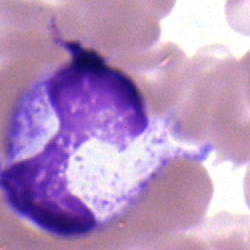

Showing a segmented neutrophil.